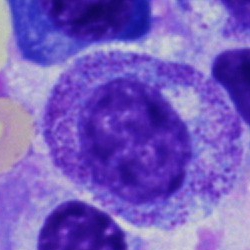 Specimen: bone marrow aspirate smear.
Morphological class: promyelocyte.